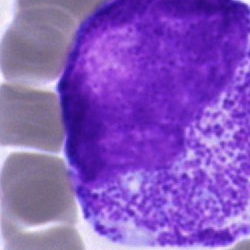
Single-cell crop from a bone marrow smear: promyelocyte.